Bone marrow aspirate smear: 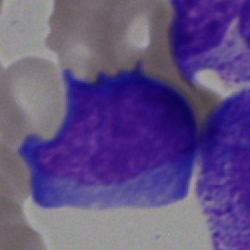

The morphological class is blast.